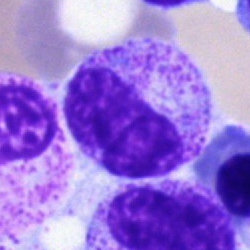
Cell — metamyelocyte.